Bone marrow aspirate smear:
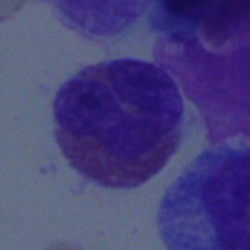Showing an eosinophilic granulocyte.